Bone marrow aspirate smear.
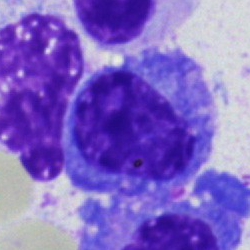Showing a plasma cell.